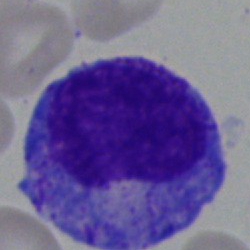 {"cell_type": "progranulocyte"}